Peripheral blood smear · Romanowsky-stained.
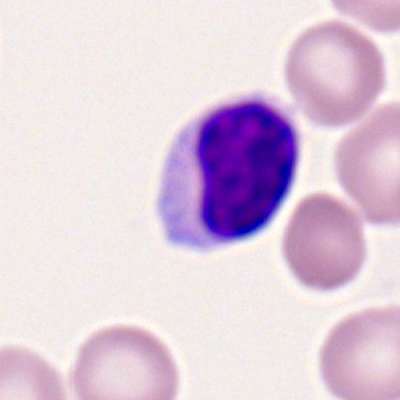

Classification = typical lymphocyte.